Bone marrow aspirate smear · MGG-stained
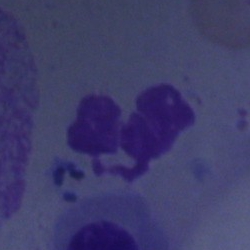
Cell type = artifact.